Bone marrow smear: 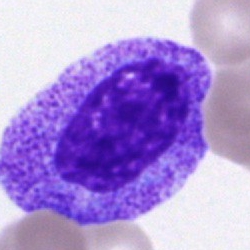

The cell shown is a myelocyte.